Bone marrow aspirate smear:
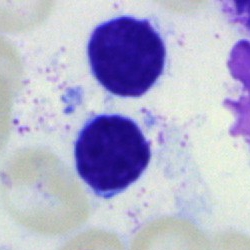
Morphology consistent with a lymphocyte.